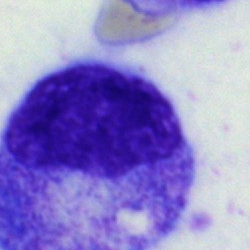Impression → promyelocyte.